Bone marrow aspirate smear — 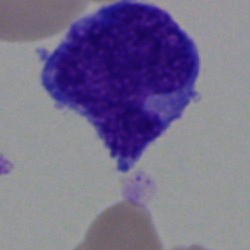This is a blast.